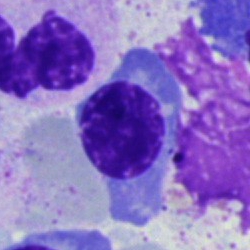

A normoblast.